Bone marrow smear:
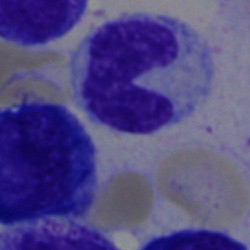Impression → band neutrophil.